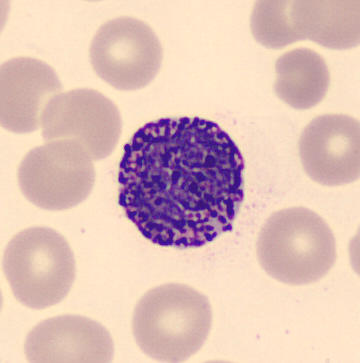
Imaged on a CellaVision DM96 analyser · peripheral blood smear.

Identified as a basophil.